Peripheral blood smear:
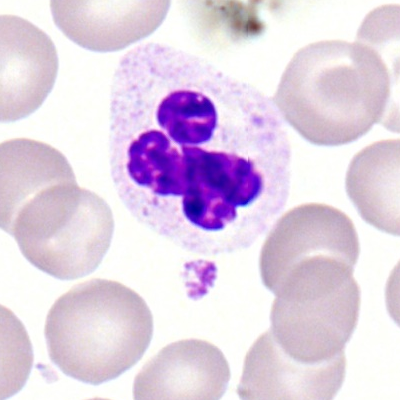The cell shown is a polymorphonuclear neutrophil.